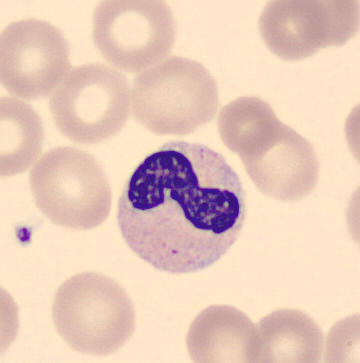Morphology → neutrophil (band).